May-Grünwald-Giemsa stain · bone marrow aspirate smear
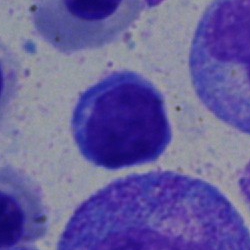
Q: What type of cell is this?
A: It is a lymphocyte.